Bone marrow smear.
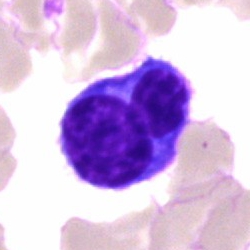

Cell: plasmacyte.